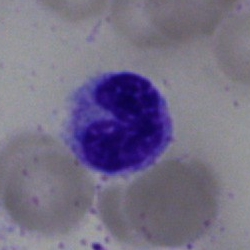 A band neutrophil.